Pappenheim-stained; bone marrow aspirate smear; 250×250 px:
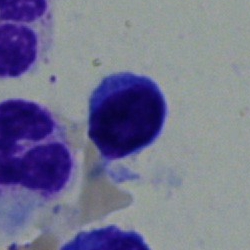

Cell — lymphocyte.